Bone marrow smear; Pappenheim-stained: 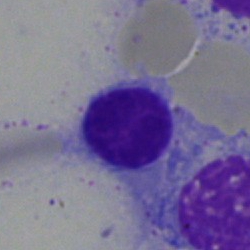

Cell type: nucleated red blood cell.